Bone marrow aspirate smear. May-Grünwald-Giemsa/Pappenheim stain
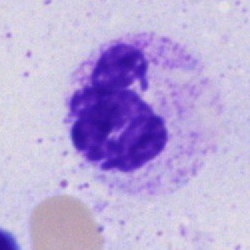

Specimen: bone marrow smear.
Cell: segmented neutrophil.
Lineage: myeloid.